MGG-stained · single-cell crop · bone marrow aspirate smear.
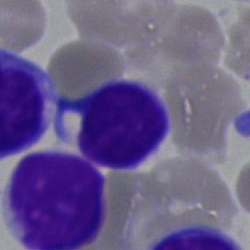
Q: Which cell type is shown here?
A: A lymphocyte.